Image size 400×400. Peripheral blood smear
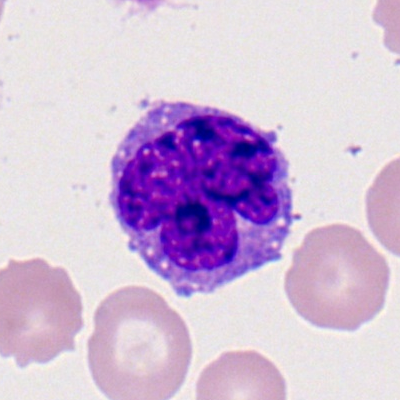

Monocyte.